Bone marrow aspirate smear; May-Grünwald-Giemsa/Pappenheim stain:
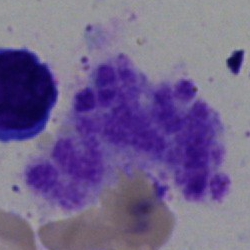 Cell = artefact.